Bone marrow smear: 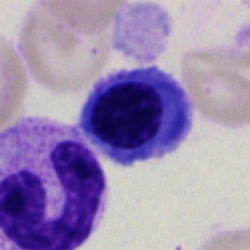 Specimen: bone marrow aspirate smear.
Morphological class: nucleated red blood cell.
Lineage: erythroid.